250×250. Bone marrow aspirate smear.
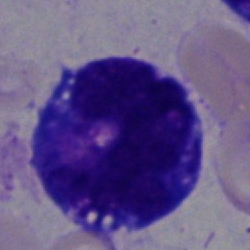
The cell is blast cell.